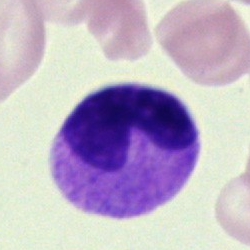
Classification = band-form neutrophil.